Image size 250×250. Bone marrow smear — 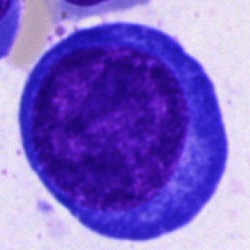 Showing a pronormoblast.